Bone marrow aspirate smear · 250×250 · brightfield, 40× oil-immersion objective
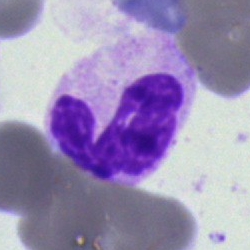
Morphological class: neutrophil (segmented).